250×250; bone marrow aspirate smear.
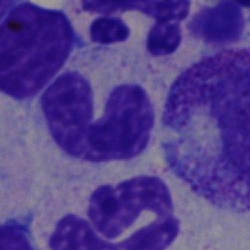

Impression — stab cell.